Bone marrow smear:
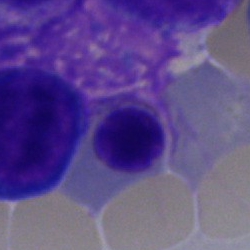

Morphological class: erythroblast.